Cropped around one cell. 40× objective, oil immersion. Bone marrow aspirate smear: 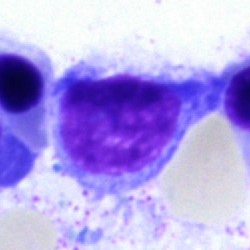

Impression — lymphocyte.